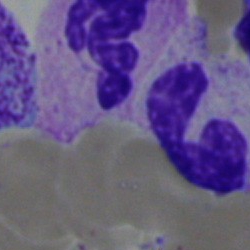
Classification — stab cell.